Bone marrow aspirate smear — 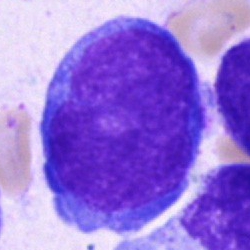 Morphology — blast.